Bone marrow smear — 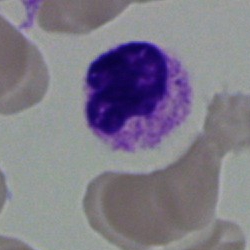
Cell: neutrophil (segmented).